Bone marrow smear:
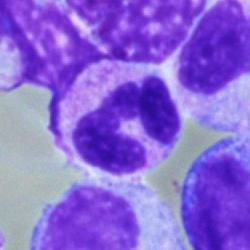Specimen: bone marrow aspirate smear.
Cell: polymorphonuclear neutrophil.
Lineage: myeloid.